Bone marrow smear — 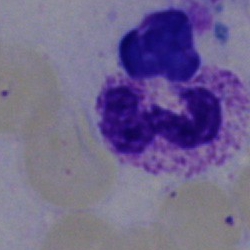 Classification = segmented neutrophil.